Bone marrow aspirate smear; May-Grünwald-Giemsa/Pappenheim stain
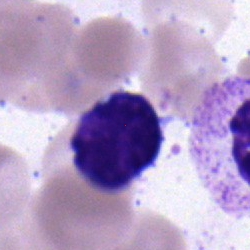The morphological class is lymphocyte.